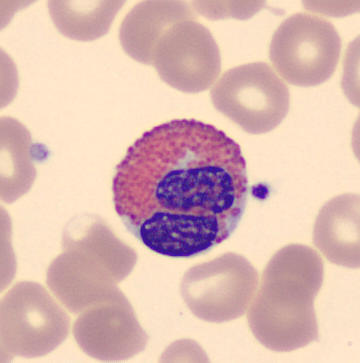

Preparation: Peripheral blood film · 360×363 px · CellaVision DM96.

Q: What cell is this?
A: It is an eosinophilic granulocyte.